Bone marrow smear:
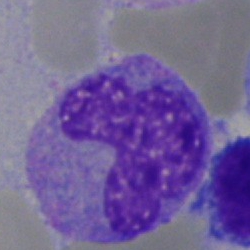

Q: What is the morphological classification of this cell?
A: This is a monocyte.